Bone marrow aspirate smear. 250×250 px. Single-cell crop: 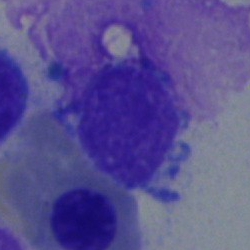Impression — lymphocyte.